CellaVision DM96 · peripheral blood film · MGG-stained:
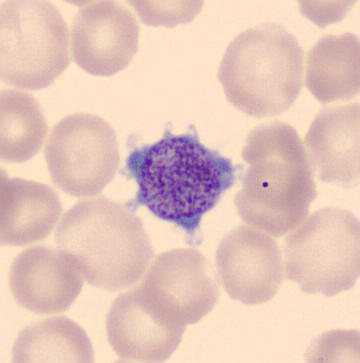
Morphology consistent with a platelet (thrombocyte).